Bone marrow aspirate smear; 250 by 250 pixels; May-Grünwald-Giemsa/Pappenheim stain:
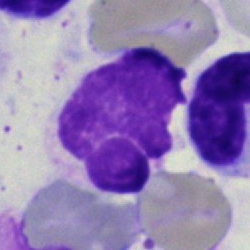
Q: What is shown here?
A: An artifact.